Peripheral blood smear · Romanowsky-stained: 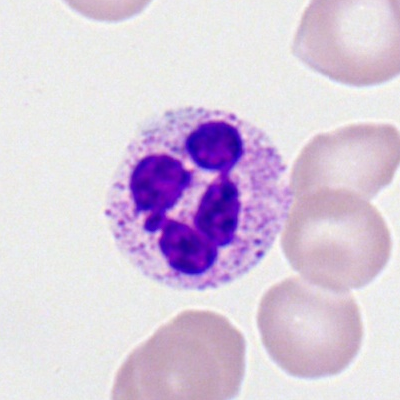 The classification is neutrophil (segmented).